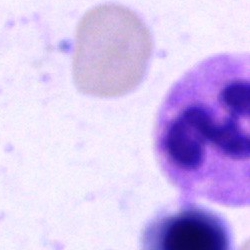

Specimen: bone marrow smear.
Classification: segmented neutrophil.
Lineage: myeloid.